Bone marrow smear.
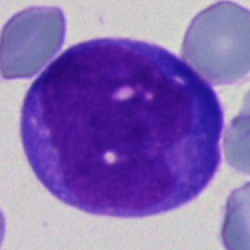
Specimen: bone marrow smear.
Morphological class: blast.